Bone marrow smear: 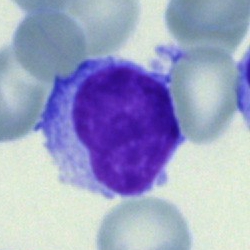
Cell type = lymphocyte.